400×400. Peripheral blood smear
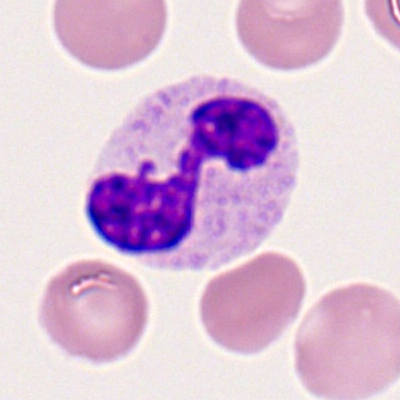Cell at the center identified as a neutrophil (segmented).